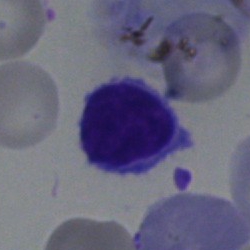Cell = lymphocyte.